Peripheral blood film; Romanowsky-type stain.
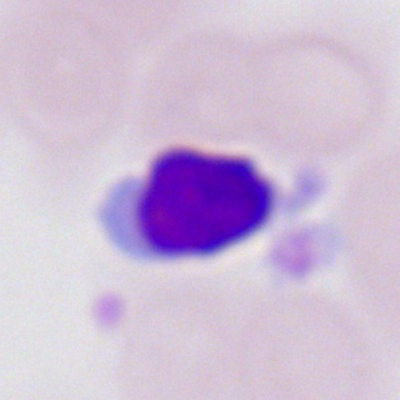
Q: What is shown here?
A: This is a typical lymphocyte.